Bone marrow aspirate smear: 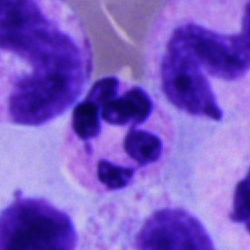Cell at the center identified as a polymorphonuclear neutrophil.